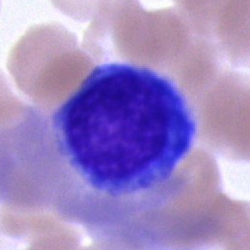

Q: What is the morphological classification of this cell?
A: Erythroblast.